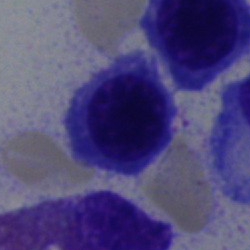Classification: erythroblast.